Bone marrow smear; May-Grünwald-Giemsa stain; image size 250×250: 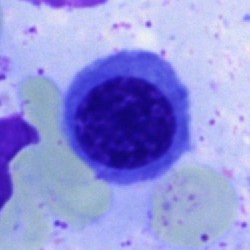 The morphological class is erythroblast.